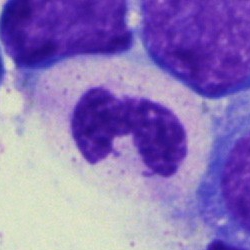

Q: What cell is this?
A: Neutrophil (segmented).